Bone marrow aspirate smear. Cropped around one cell.
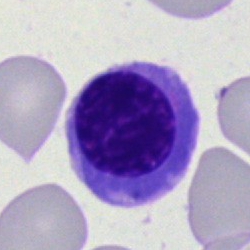 Classification = nucleated red blood cell.